40× objective, oil immersion; MGG-stained; bone marrow aspirate smear.
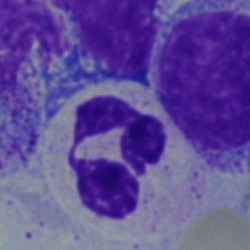

Q: What is shown here?
A: Segmented neutrophil.